Bone marrow aspirate smear:
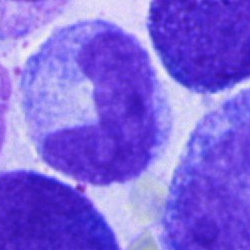Classification: band-form neutrophil.